Bone marrow aspirate smear — 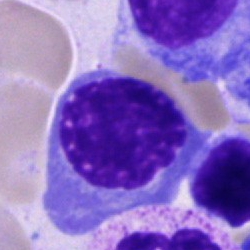
Specimen: bone marrow smear.
Morphological class: nucleated red cell.
Lineage: erythroid.